Bone marrow smear:
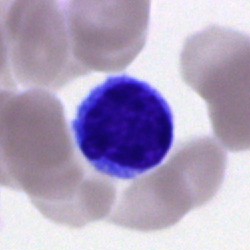
Morphological class = lymphocyte.